Romanowsky stain. 100× oil immersion. Peripheral blood film.
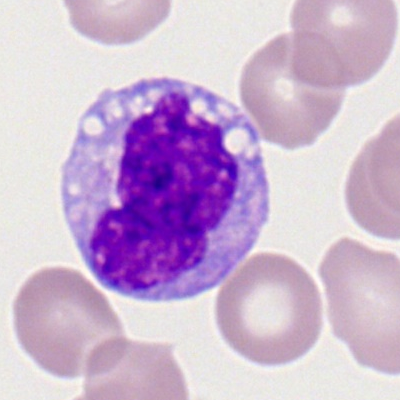Specimen: peripheral blood smear.
Morphological class: monocyte.